Bone marrow smear — 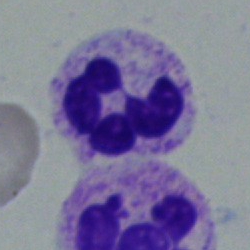This is a segmented neutrophil.